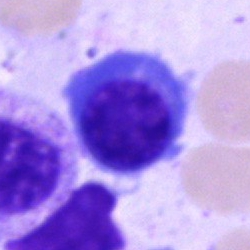
Bone marrow aspirate smear, cell at the center — nucleated red blood cell.